Bone marrow aspirate smear
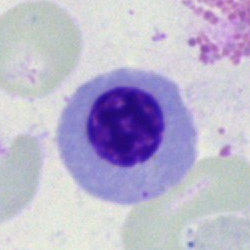Cell at the center identified as a normoblast.